Peripheral blood smear.
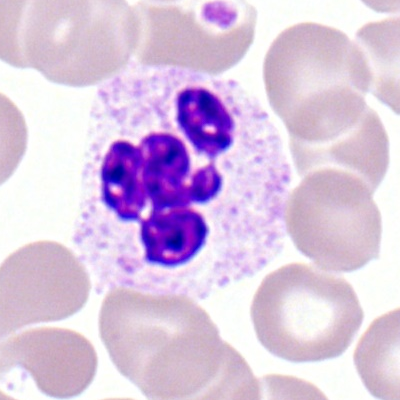

Q: What is the morphological classification of this cell?
A: It is a neutrophil (segmented).